Bone marrow smear.
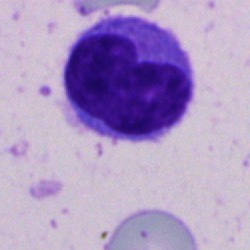 The classification is monocyte.